Bone marrow aspirate smear · brightfield, 40× oil-immersion objective — 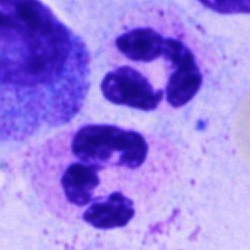

Cell at the center identified as a neutrophil (segmented).